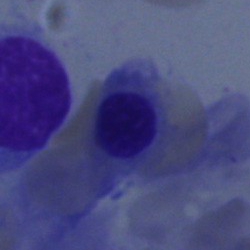

A normoblast.